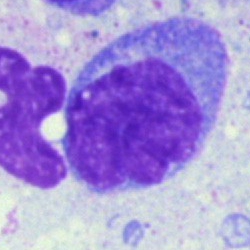

The cell shown is a monocyte.